Bone marrow aspirate smear — 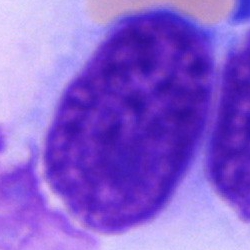 Morphology consistent with an artefact.